Image size 400×400 · peripheral blood film.
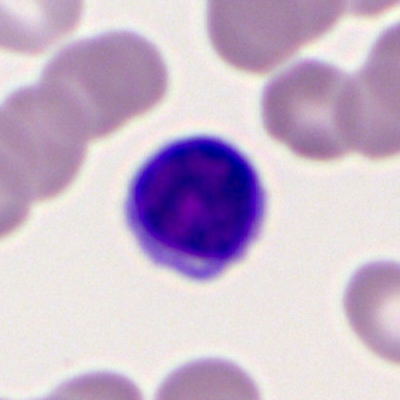 Specimen: peripheral blood smear.
Morphological class: typical lymphocyte.